Single-cell crop; 250×250; bone marrow aspirate smear.
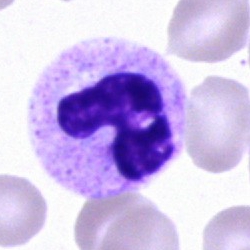 Cell type — segmented neutrophil.